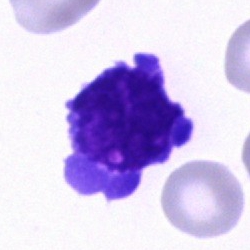

Morphology — blast cell.